Bone marrow aspirate smear:
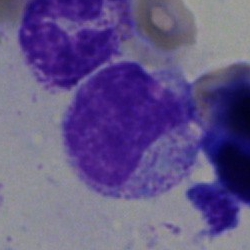

Specimen: bone marrow smear.
Morphological class: metamyelocyte.
Lineage: myeloid.